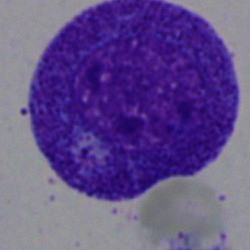
Showing a progranulocyte.